Bone marrow smear — 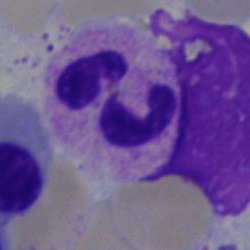

Polymorphonuclear neutrophil.